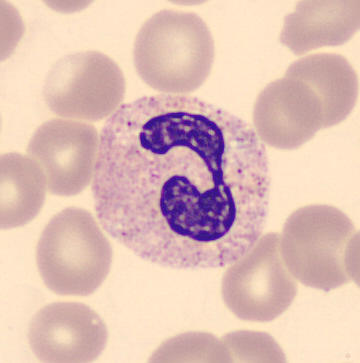

Cell at the center identified as a segmented neutrophil.

Preparation: Peripheral blood film.